Bone marrow aspirate smear · image size 250×250:
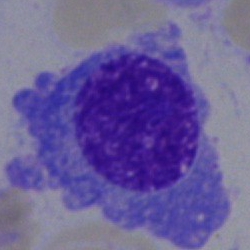
Plasma cell.